Cropped around one cell. Bone marrow aspirate smear:
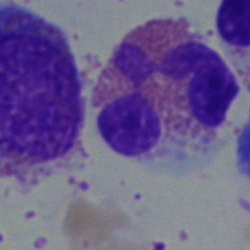 An eosinophilic granulocyte.